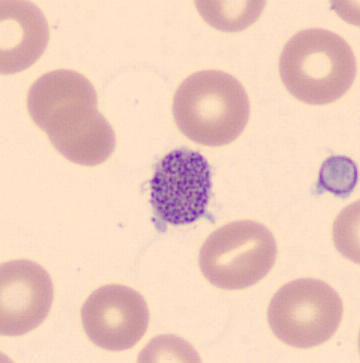
Morphology — thrombocyte.